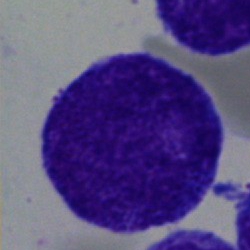Progranulocyte.